Bone marrow smear.
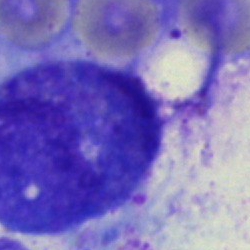 Showing an artifact.